Bone marrow smear; cropped around one cell — 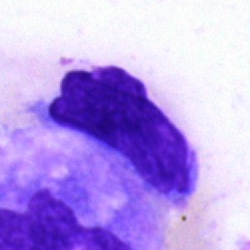 Showing an artifact.